Bone marrow smear: 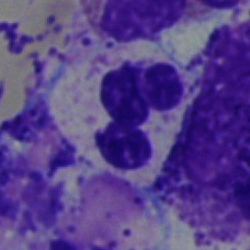
Classification — polymorphonuclear neutrophil.